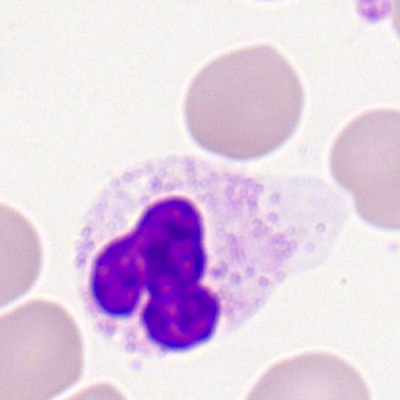
The morphological class is polymorphonuclear neutrophil.